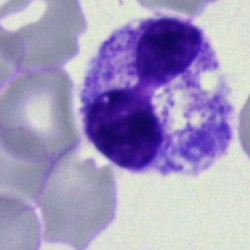
The cell is polymorphonuclear neutrophil.